Cropped around one cell. Peripheral blood film. Romanowsky-type stain:
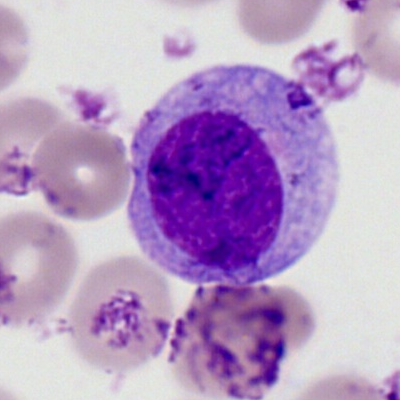
Morphology consistent with a myeloid blast.